Bone marrow aspirate smear; 250×250.
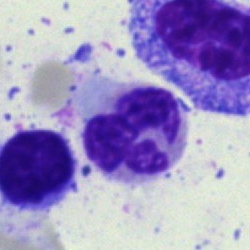
Cell — neutrophil (segmented).